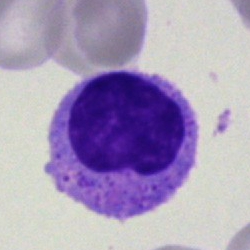 The cell shown is a myelocyte.